Single-cell crop · bone marrow smear · 250 by 250 pixels
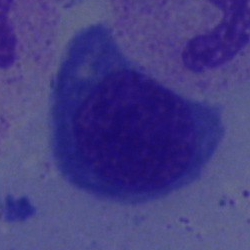Showing an erythroblast.